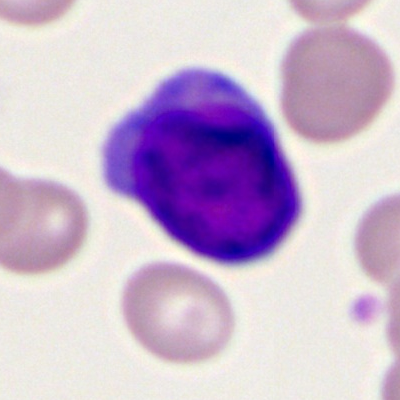
Specimen: peripheral blood smear.
Cell: myeloid blast.
Lineage: myeloid.